Bone marrow smear: 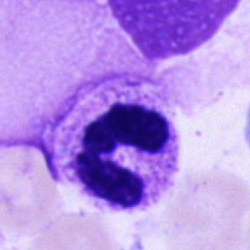The cell shown is a neutrophil (segmented).